Peripheral blood film: 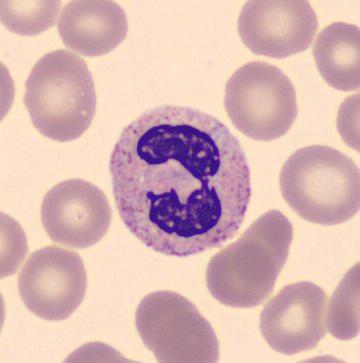Specimen: peripheral blood film.
Cell: neutrophil (segmented).
Lineage: myeloid.